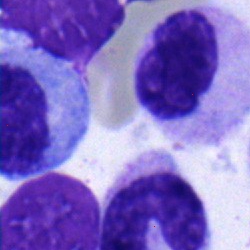

Q: What cell is this?
A: It is a myelocyte.